Peripheral blood smear. Cropped around one cell: 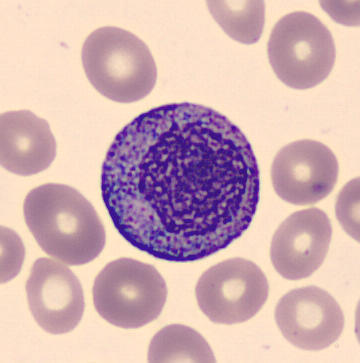Q: What is shown here?
A: Promyelocyte.